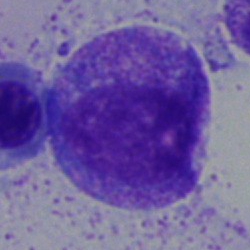 Impression — promyelocyte.